Bone marrow aspirate smear — 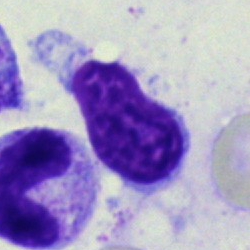
Impression — artifact.